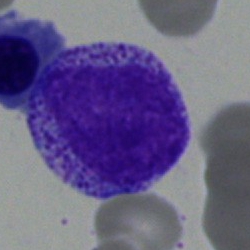

A myelocyte on a bone marrow smear.